Bone marrow aspirate smear
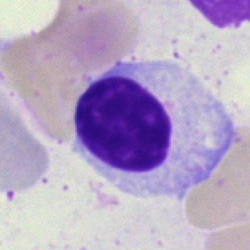Q: What type of cell is this?
A: Lymphocyte.